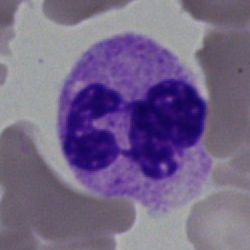
Morphological class: segmented neutrophil.